Bone marrow smear; cell of interest centered in the field; 40× oil immersion:
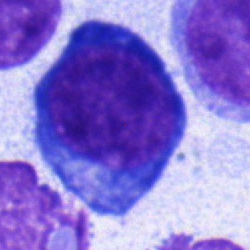Q: What cell is this?
A: A proerythroblast.